Peripheral blood film: 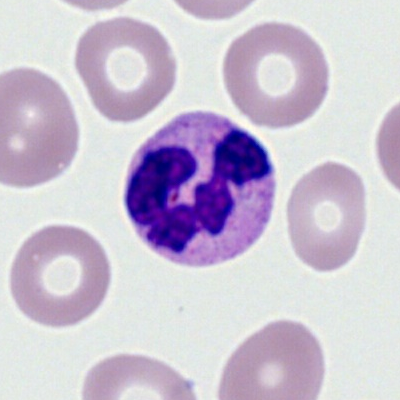 Q: What type of cell is this?
A: Segmented neutrophil.